Bone marrow smear:
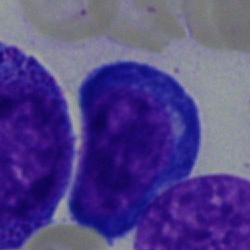 Pronormoblast.